Bone marrow smear — 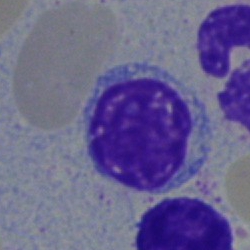 Cell at the center identified as a lymphocyte.